Peripheral blood film:
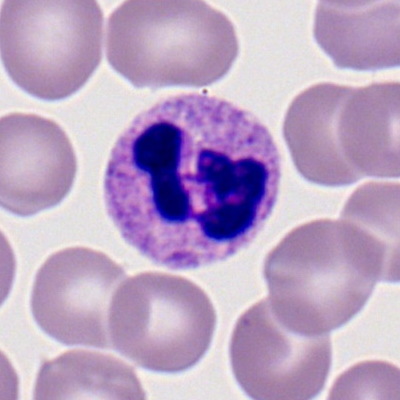 This is a neutrophil (segmented).